Bone marrow smear: 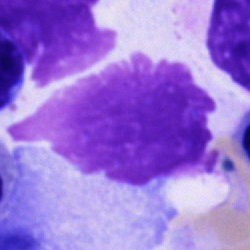

This is an artefact.